Bone marrow aspirate smear · brightfield microscopy, 40× oil immersion
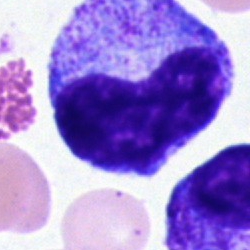

Impression — progranulocyte.